Bone marrow smear. May-Grünwald-Giemsa stain — 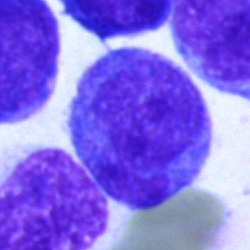The cell type is blast.